Bone marrow smear.
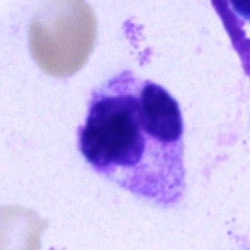
The cell is neutrophil (segmented).